Bone marrow aspirate smear; single-cell crop:
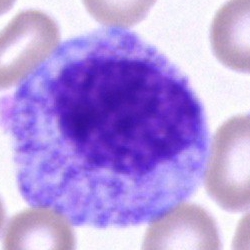 Progranulocyte.